Cropped around one cell. Bone marrow aspirate smear. Image size 250×250:
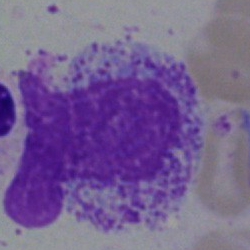Morphology consistent with an artifact.